250×250; bone marrow smear: 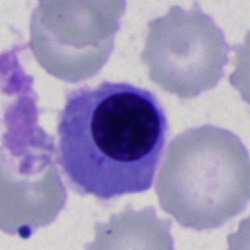

Cell type: nucleated red cell.